Bone marrow aspirate smear:
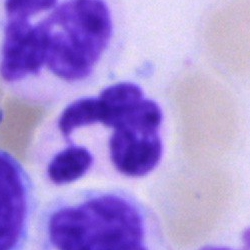

This is a segmented neutrophil.